Bone marrow smear · 250 by 250 pixels · field centered on one cell
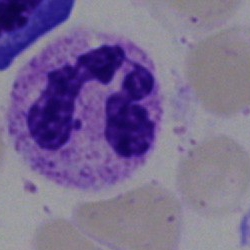 Showing a neutrophil (segmented).